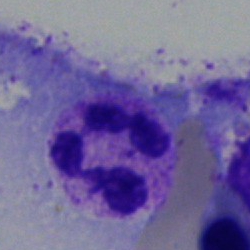{"cell_type": "polymorphonuclear neutrophil"}